May-Grünwald-Giemsa/Pappenheim stain · bone marrow smear:
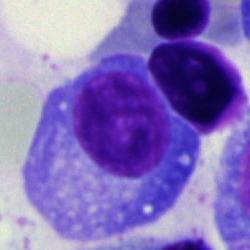Impression → plasmacyte.